Pappenheim-stained · bone marrow aspirate smear:
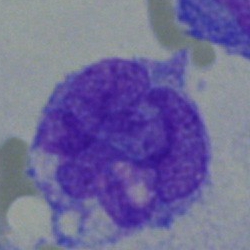
This is a monocyte.